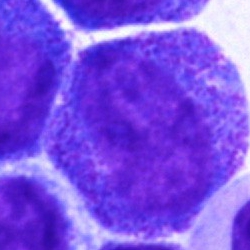 The morphological class is promyelocyte.